Bone marrow smear: 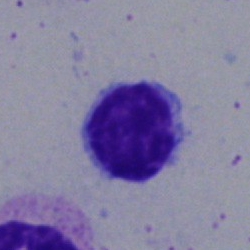
Morphology consistent with a lymphocyte.